Bone marrow aspirate smear · brightfield microscopy, 40× oil immersion · cell of interest centered in the field: 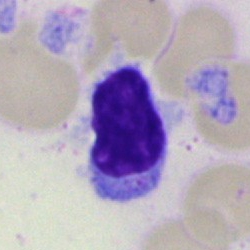

The cell shown is a lymphocyte.